Bone marrow aspirate smear; image size 250×250 — 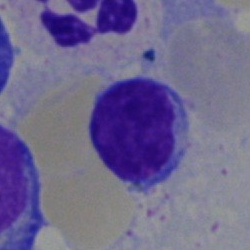

Q: Which cell type is shown here?
A: A lymphocyte.